Bone marrow aspirate smear. 250×250
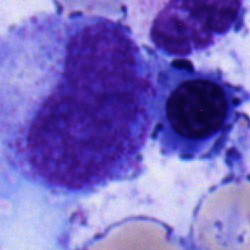
Metamyelocyte.